Cropped around one cell · bone marrow smear: 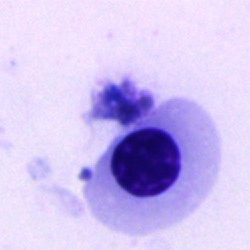

Cell at the center identified as a normoblast.